Bone marrow aspirate smear.
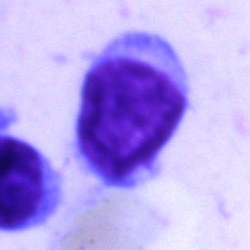Cell at the center identified as a lymphocyte.